Bone marrow aspirate smear:
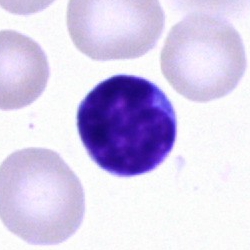Lymphocyte.